Bone marrow smear. 250×250. 40× oil immersion
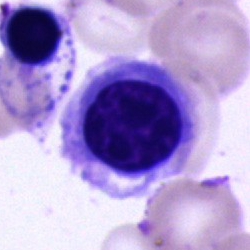

Showing a nucleated red blood cell.